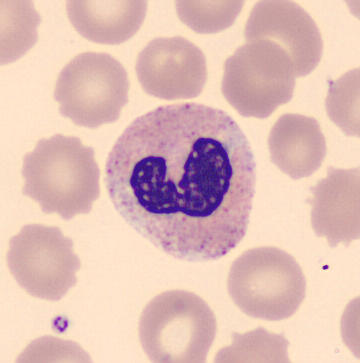
A band-form neutrophil on a peripheral blood smear.